Peripheral blood film — 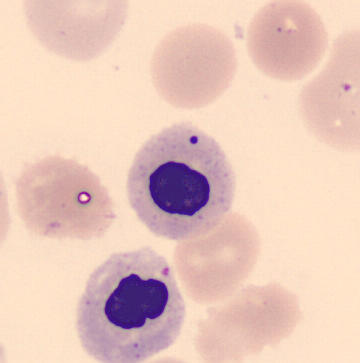 Normoblast.